250 by 250 pixels · bone marrow smear
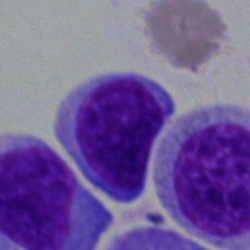{"cell_type": "lymphocyte"}